40× oil immersion · bone marrow aspirate smear · single-cell crop
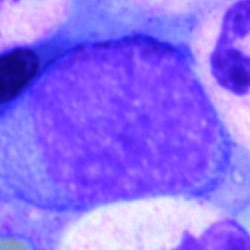
Specimen: bone marrow aspirate smear.
Morphological class: blast cell.